Pappenheim-stained. Bone marrow aspirate smear.
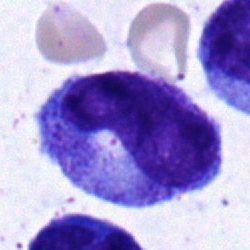{"cell_type": "metamyelocyte"}